Image size 250×250 · bone marrow smear: 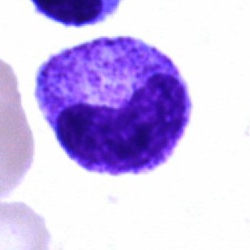 Specimen: bone marrow smear.
Cell: band-form neutrophil.
Lineage: myeloid.